Bone marrow aspirate smear: 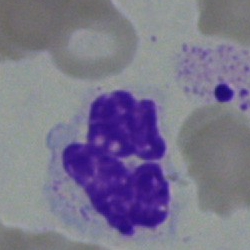Specimen: bone marrow aspirate smear.
Cell: polymorphonuclear neutrophil.